Bone marrow aspirate smear:
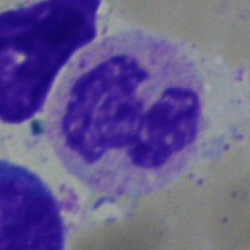
Q: What is the morphological classification of this cell?
A: A polymorphonuclear neutrophil.